Bone marrow smear. Cropped around one cell:
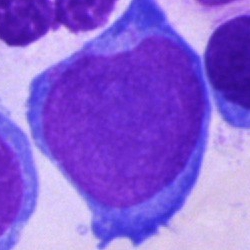

Impression — blast.